40× oil immersion. Bone marrow smear:
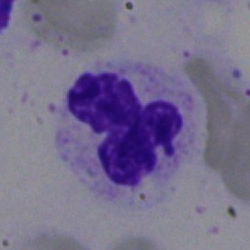

Classification: polymorphonuclear neutrophil.